Bone marrow smear
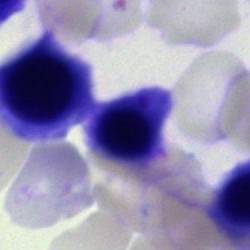Showing a nucleated red cell.